Bone marrow smear. Cell of interest centered in the field
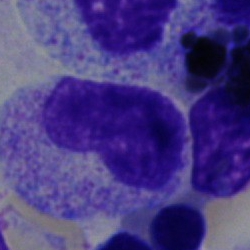 The cell shown is a metamyelocyte.